Bone marrow aspirate smear.
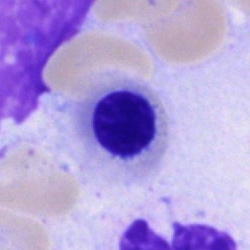 A normoblast.